Bone marrow smear:
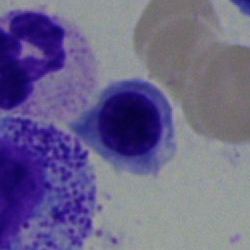{"cell_type": "nucleated red blood cell", "lineage": "erythroid"}